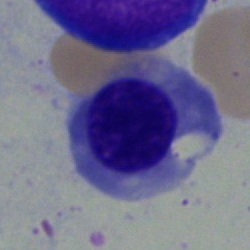Q: What is shown here?
A: Nucleated red blood cell.